Bone marrow smear. May-Grünwald-Giemsa/Pappenheim stain
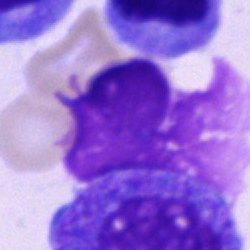 Q: What is shown here?
A: This is an artifact.